Peripheral blood smear · automated cell imaging (CellaVision DM96).
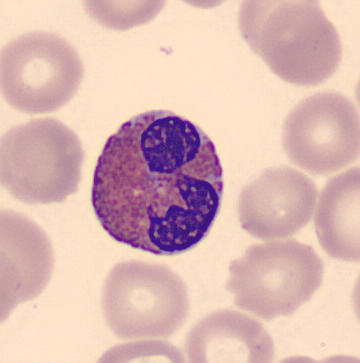 Q: Identify the cell.
A: Eosinophil.